May-Grünwald-Giemsa stain; bone marrow aspirate smear.
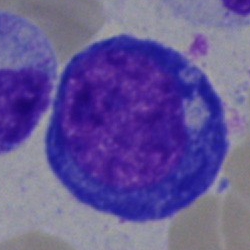 Cell = erythroblast.